Bone marrow aspirate smear:
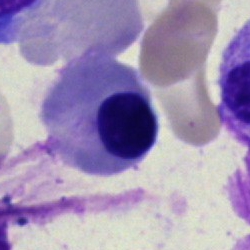Specimen: bone marrow aspirate smear.
Cell type: nucleated red cell.
Lineage: erythroid.